Bone marrow aspirate smear:
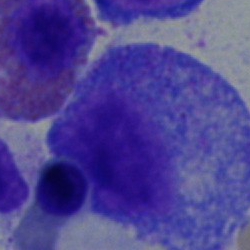

Cell at the center identified as a promyelocyte.